40× oil immersion; bone marrow smear; cell of interest centered in the field.
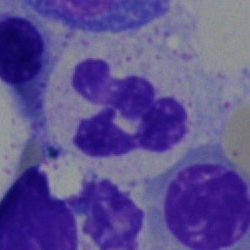 Polymorphonuclear neutrophil.